Bone marrow aspirate smear; cell of interest centered in the field:
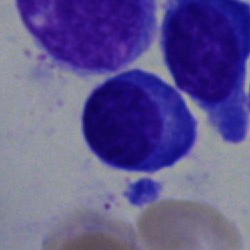Showing a plasma cell.